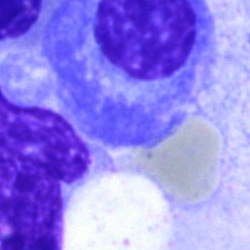 Specimen: bone marrow aspirate smear.
Cell type: plasma cell.
Lineage: lymphoid.